Peripheral blood smear; 100× oil immersion:
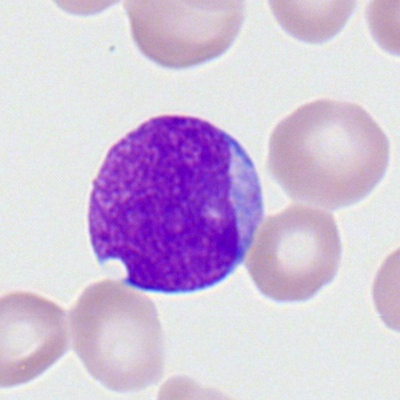 Cell type — myeloid blast.